Bone marrow smear:
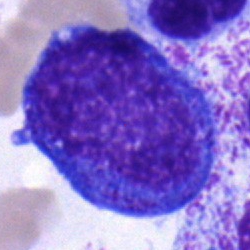 Q: What type of cell is this?
A: A promyelocyte.